Bone marrow aspirate smear; May-Grünwald-Giemsa stain; brightfield microscopy, 40× oil immersion.
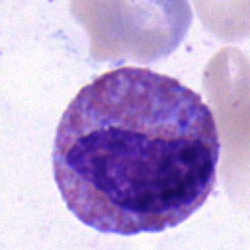

Impression → eosinophil.